Bone marrow smear · cell of interest centered in the field
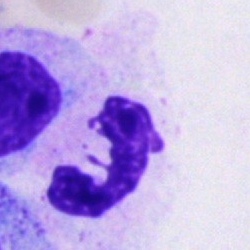
Classification: neutrophil (segmented).